40× oil immersion · bone marrow smear: 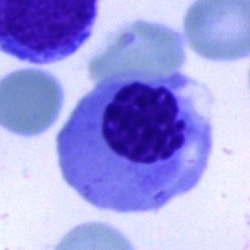Q: What is shown here?
A: A normoblast.